Peripheral blood film; Romanowsky-stained; brightfield, 100× oil-immersion objective: 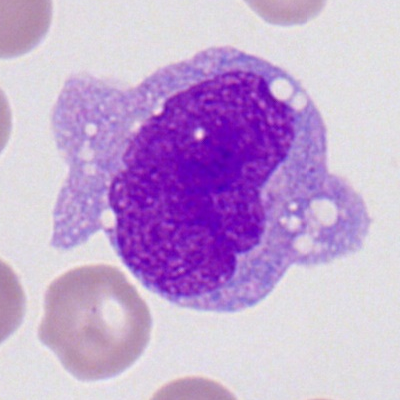

Cell: monocyte.